Bone marrow smear — 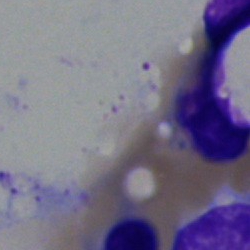Showing an artifact.